Bone marrow smear:
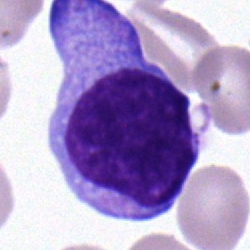

Cell: lymphocyte.